Bone marrow aspirate smear — 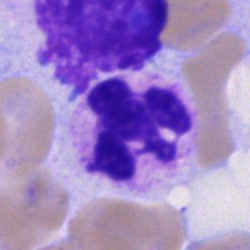
Cell type = polymorphonuclear neutrophil.